250×250 px. May-Grünwald-Giemsa/Pappenheim stain. Bone marrow smear — 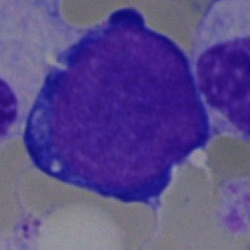Q: What cell is this?
A: A proerythroblast.